Bone marrow aspirate smear:
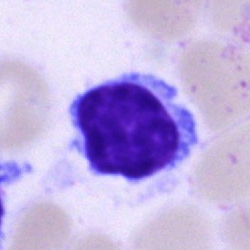

Specimen: bone marrow aspirate smear.
Cell: lymphocyte.